40× objective, oil immersion; bone marrow aspirate smear.
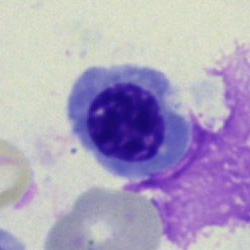Cell — erythroblast.